Bone marrow aspirate smear
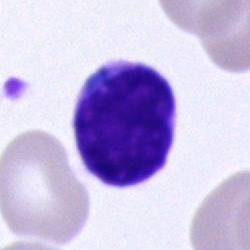
Lymphocyte.